Bone marrow smear · Pappenheim-stained: 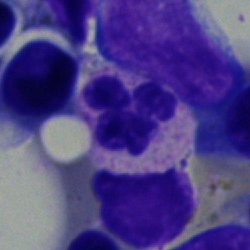 Q: What is shown here?
A: Neutrophil (segmented).